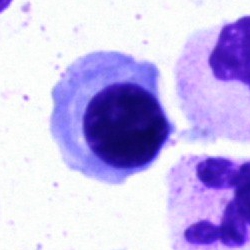 The cell shown is a normoblast.